Bone marrow smear.
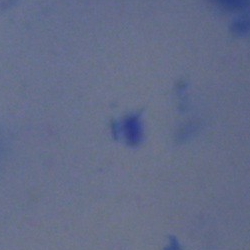

Morphology consistent with an artefact.